Bone marrow aspirate smear.
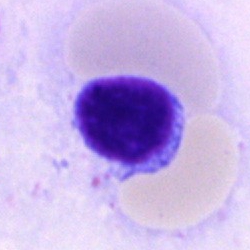
Cell at the center identified as a lymphocyte.